Peripheral blood smear. Single-cell crop — 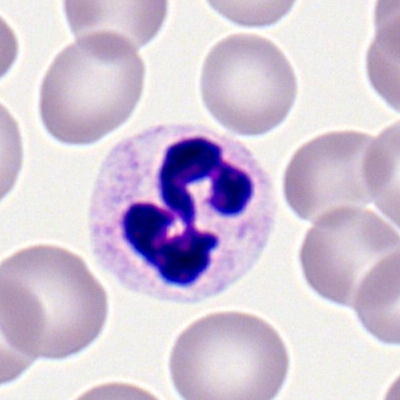

Cell at the center identified as a polymorphonuclear neutrophil.